Bone marrow aspirate smear; May-Grünwald-Giemsa/Pappenheim stain: 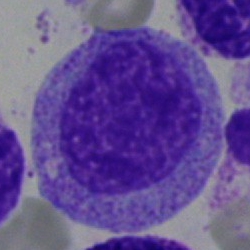
Morphological class = progranulocyte.